Bone marrow smear; field centered on one cell; 40× objective, oil immersion
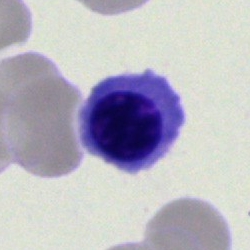Morphological class — erythroblast.